Bone marrow smear · MGG-stained:
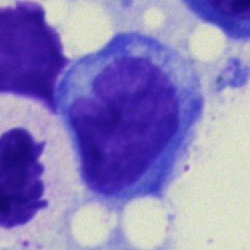 This is a blast cell.